Single-cell crop; Pappenheim-stained; bone marrow smear — 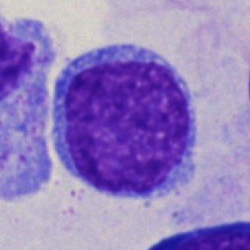

Morphology — blast.